Bone marrow smear — 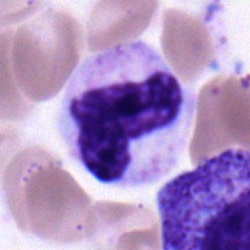
Classification = band neutrophil.